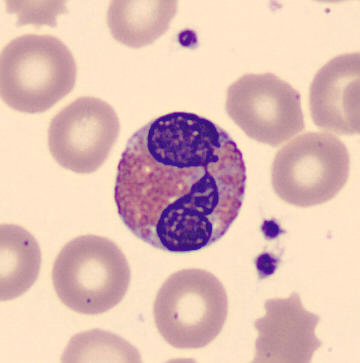

Morphology → eosinophilic granulocyte.